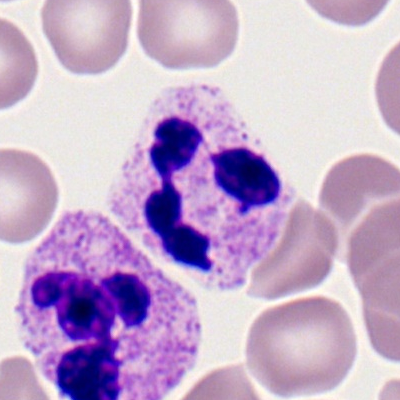

Cell = neutrophil (segmented).